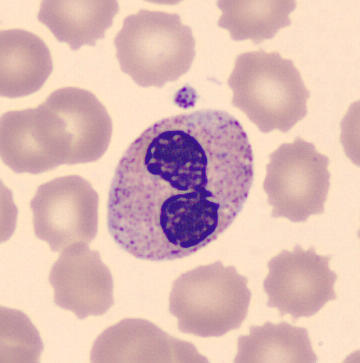 {"cell_type": "segmented neutrophil", "lineage": "myeloid"}

Preparation: Peripheral blood smear. CellaVision DM96 digital cell image. Field centered on one cell.